Bone marrow smear: 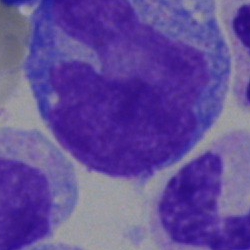

Morphological class — monocyte.